Peripheral blood film; image size 400×400; Romanowsky-stained — 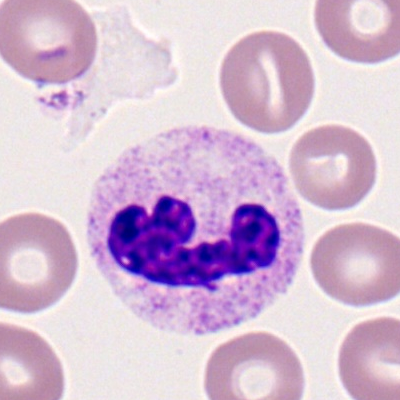 Specimen: peripheral blood smear.
Morphological class: segmented neutrophil.